Bone marrow aspirate smear: 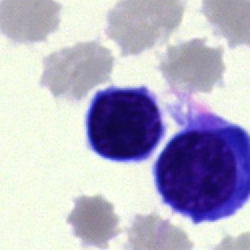
Classification — normoblast.